400×400 px; peripheral blood smear — 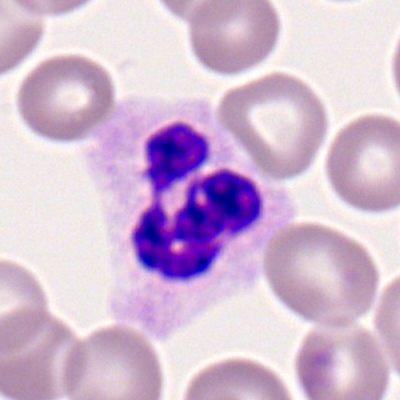

Showing a polymorphonuclear neutrophil.